Bone marrow aspirate smear — 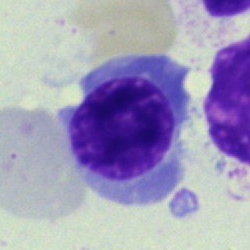{"cell_type": "nucleated red cell"}